Bone marrow smear; single-cell crop — 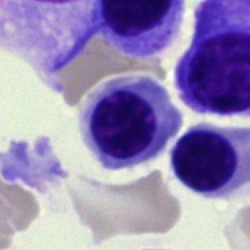Cell type: erythroblast.